Bone marrow aspirate smear: 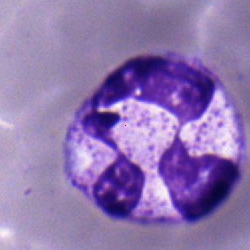

Classification = neutrophil (segmented).